May-Grünwald-Giemsa stain · bone marrow smear: 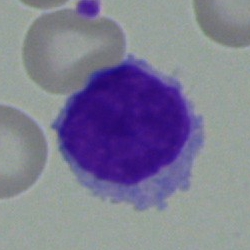Showing a lymphocyte.